Bone marrow smear — 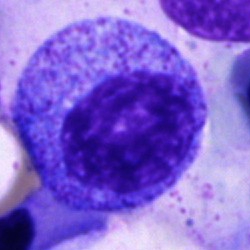
Cell type = promyelocyte.